250 by 250 pixels. Bone marrow smear.
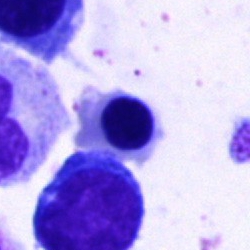
Q: What is the morphological classification of this cell?
A: A nucleated red cell.